Bone marrow aspirate smear. Brightfield, 40× oil-immersion objective
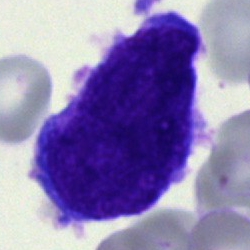
Showing a blast.